Brightfield, 40× oil-immersion objective; bone marrow smear; 250×250 px.
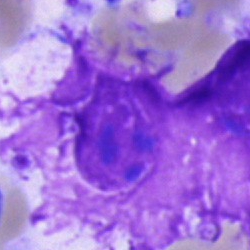
Morphology consistent with an artefact.